Bone marrow smear.
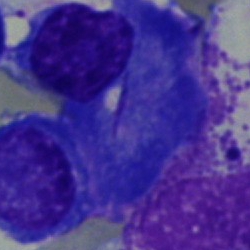

Q: What is shown here?
A: It is a plasmacyte.